Bone marrow smear.
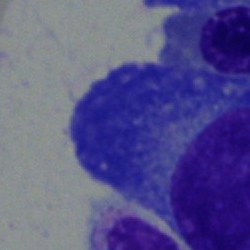
Classification = plasma cell.